Bone marrow aspirate smear: 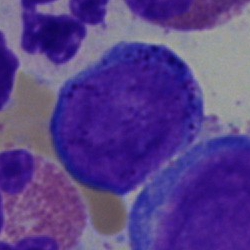Morphological class: blast.